Bone marrow aspirate smear
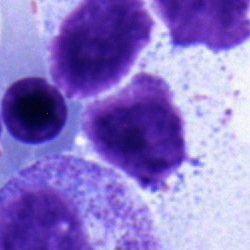{"cell_type": "lymphocyte", "lineage": "lymphoid"}